250×250. Bone marrow smear. Single-cell crop:
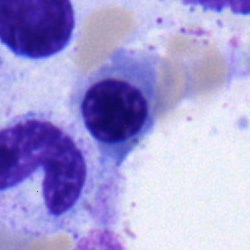 Cell = normoblast.